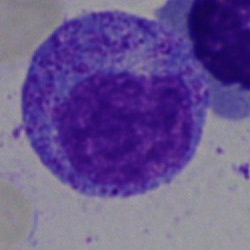 Q: Identify the cell.
A: Promyelocyte.